Bone marrow smear. May-Grünwald-Giemsa stain: 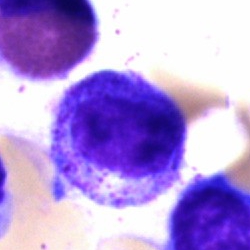
Impression — myelocyte.